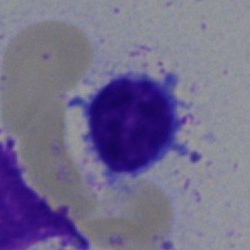Single-cell crop from a bone marrow smear: lymphocyte.